Bone marrow aspirate smear
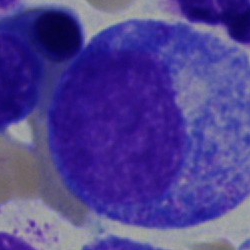Specimen: bone marrow aspirate smear.
Morphological class: promyelocyte.